250×250 px. Bone marrow smear: 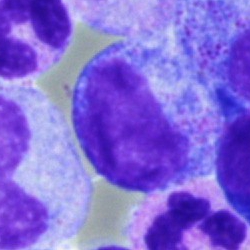
Cell at the center identified as a promyelocyte.